Romanowsky-stained. Peripheral blood smear:
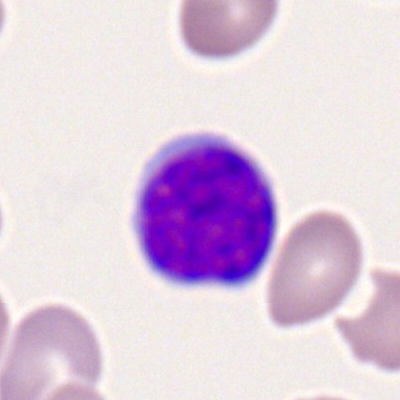Morphological class: lymphocyte.